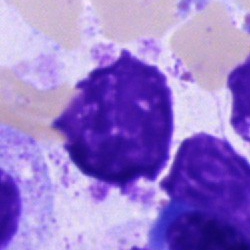

Classification = unidentifiable cell.